40× oil immersion · bone marrow aspirate smear.
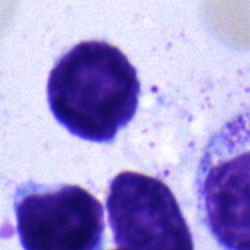

The cell shown is a lymphocyte.